Bone marrow aspirate smear
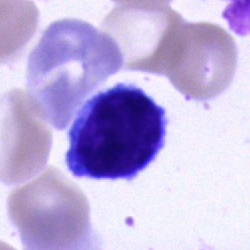 {"cell_type": "lymphocyte"}